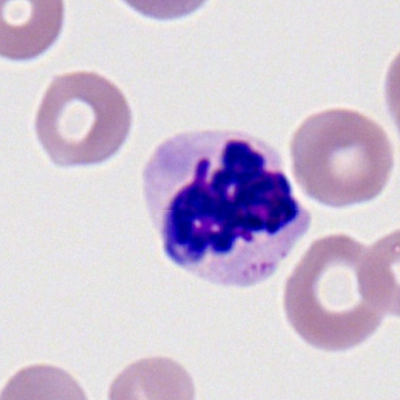Impression — polymorphonuclear neutrophil.